Brightfield, 40× oil-immersion objective · bone marrow smear.
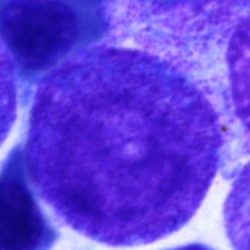Progranulocyte.